Bone marrow smear.
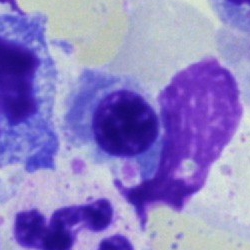

Cell at the center identified as a normoblast.